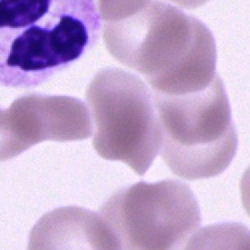
Q: Which cell type is shown here?
A: It is a segmented neutrophil.